Bone marrow aspirate smear — 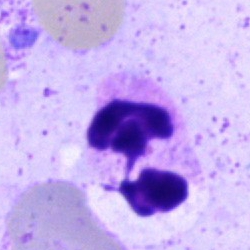
The morphological class is neutrophil (segmented).